Single-cell crop. Bone marrow smear — 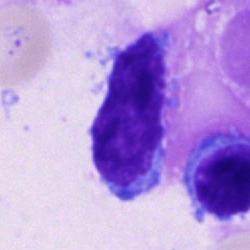 The classification is lymphocyte.